Cell of interest centered in the field; bone marrow smear — 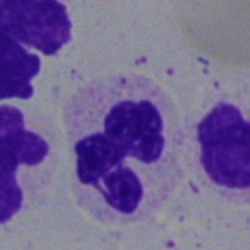
Q: What cell is this?
A: A segmented neutrophil.